MGG-stained; bone marrow smear — 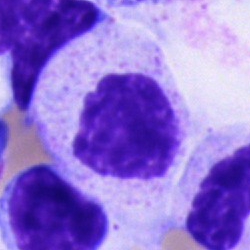Cell type — unidentifiable cell.